Bone marrow aspirate smear: 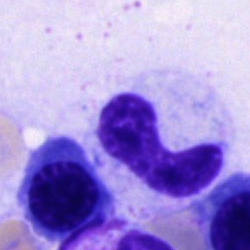
Morphology consistent with a band-form neutrophil.